Peripheral blood smear:
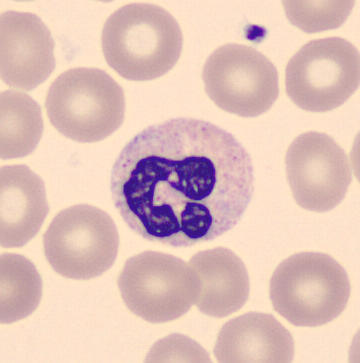 Morphology — segmented neutrophil.